Cropped around one cell; peripheral blood film; 100× oil immersion, 14.14 px/µm: 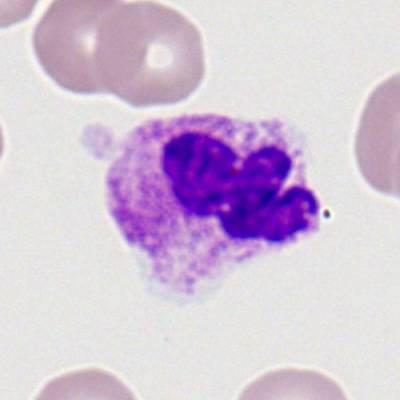

Q: What cell is this?
A: It is a neutrophil (segmented).